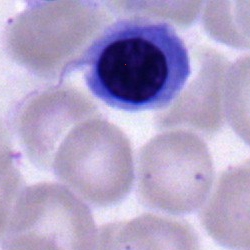
Morphology consistent with a normoblast.